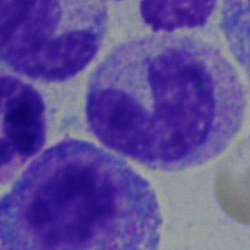
Bone marrow smear showing a band neutrophil.